Peripheral blood smear: 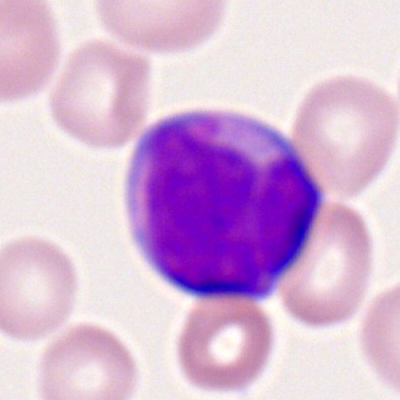 Q: What type of cell is this?
A: A myeloblast.